Bone marrow smear:
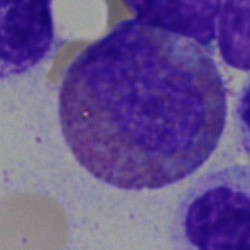Q: What is shown here?
A: It is an eosinophilic granulocyte.